Bone marrow smear:
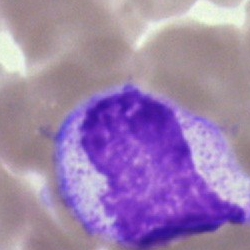
Morphology — myelocyte.